Bone marrow smear · brightfield microscopy, 40× oil immersion:
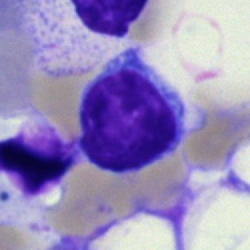Morphological class = lymphocyte.